Brightfield microscopy, 40× oil immersion · bone marrow aspirate smear — 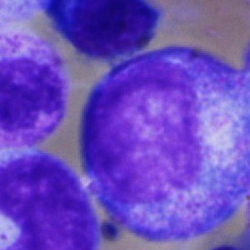

Classification — progranulocyte.